Bone marrow aspirate smear · MGG-stained: 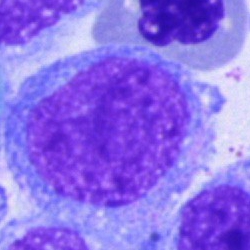
Q: What cell is this?
A: It is a blast.